Bone marrow smear. Cropped around one cell. May-Grünwald-Giemsa/Pappenheim stain.
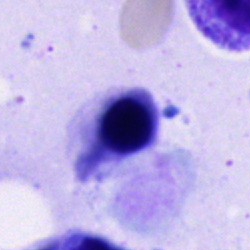

Morphological class: nucleated red cell.